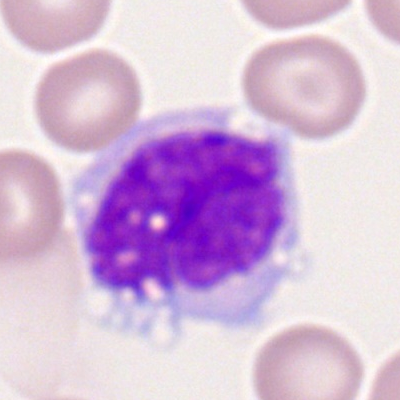Q: What is the morphological classification of this cell?
A: This is a monocyte.